Peripheral blood smear.
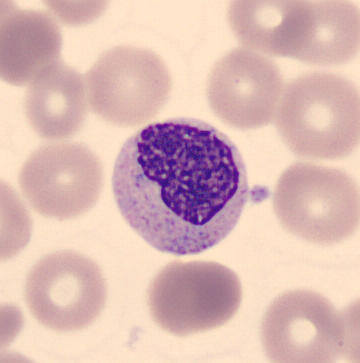 Identified as a myelocyte.